Bone marrow smear:
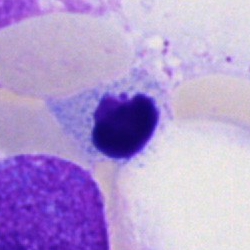 Cell type = normoblast.